250 by 250 pixels. Bone marrow smear:
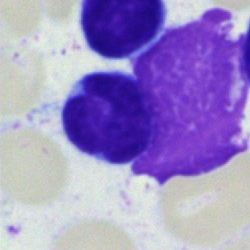
Specimen: bone marrow smear.
Classification: lymphocyte.